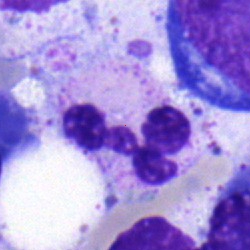

Q: Which cell type is shown here?
A: This is a segmented neutrophil.